Bone marrow aspirate smear. Cell of interest centered in the field:
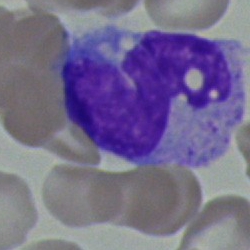

Q: What type of cell is this?
A: A monocyte.